Bone marrow aspirate smear:
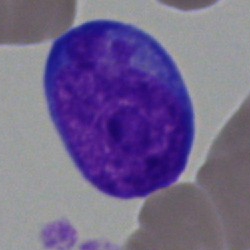Morphology consistent with a blast cell.